Single-cell crop · bone marrow smear · May-Grünwald-Giemsa stain: 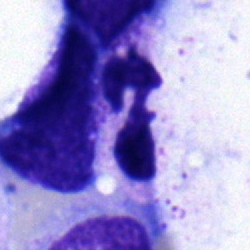Morphological class = neutrophil (segmented).